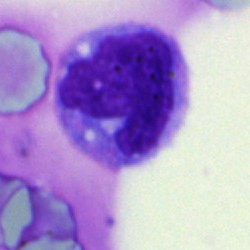Morphology consistent with a monocyte.